Cropped around one cell. Bone marrow aspirate smear: 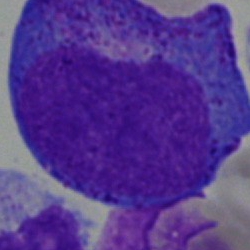
Q: What is the morphological classification of this cell?
A: A progranulocyte.